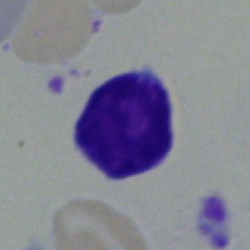Morphology — lymphocyte.